Peripheral blood smear:
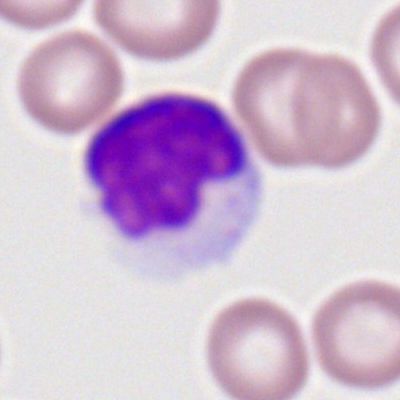 {"cell_type": "lymphocyte", "lineage": "lymphoid"}